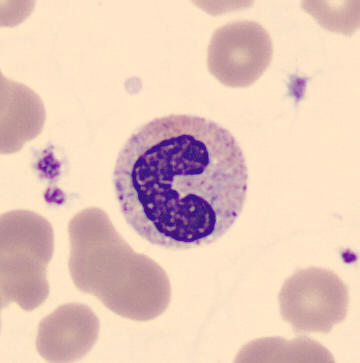 Morphology consistent with a band neutrophil.
Peripheral blood smear.